Bone marrow smear:
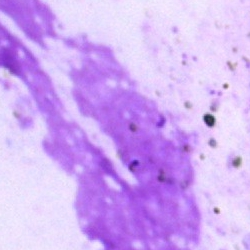Q: What is shown here?
A: This is an artefact.